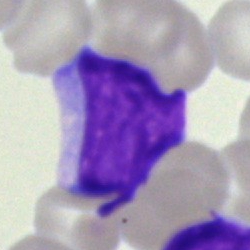Morphology consistent with a blast.